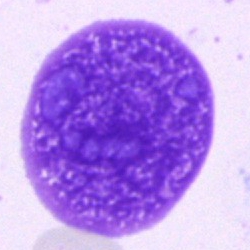

Q: What is shown here?
A: This is an artifact.